Bone marrow smear — 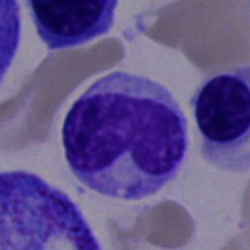 Showing a band neutrophil.